Pappenheim-stained · bone marrow aspirate smear · cell of interest centered in the field: 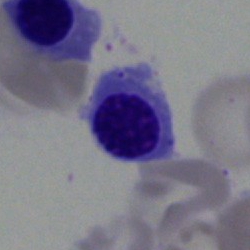 Q: Identify the cell.
A: A nucleated red blood cell.